Bone marrow aspirate smear — 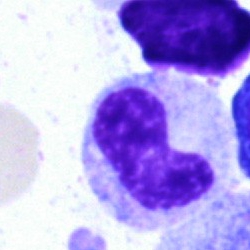

Classification: band neutrophil.